Field centered on one cell; bone marrow aspirate smear — 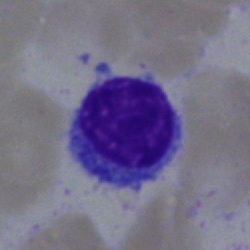Q: What is the morphological classification of this cell?
A: This is a lymphocyte.